Bone marrow smear. 250×250 px.
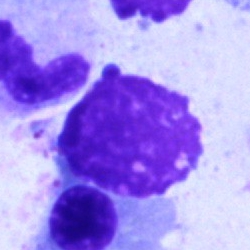The cell is artefact.